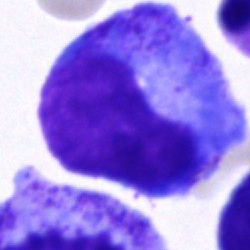

Impression — promyelocyte.